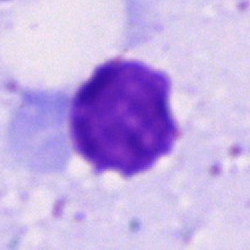

Single-cell crop from a bone marrow smear: artifact.